Brightfield, 100× oil-immersion objective; peripheral blood smear; cropped around one cell
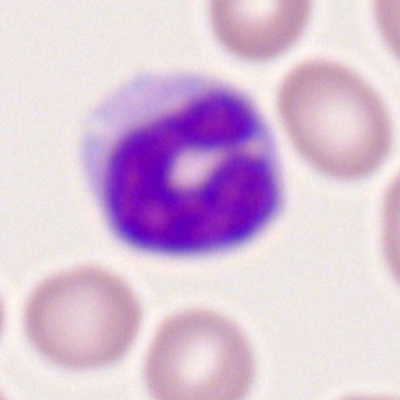 Q: Identify the cell.
A: It is a monocyte.